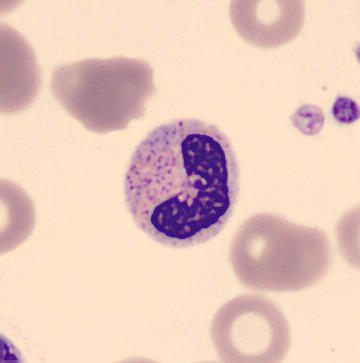Impression — neutrophil (band).